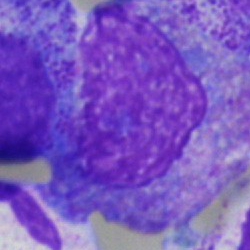 Showing a promyelocyte.